Bone marrow smear
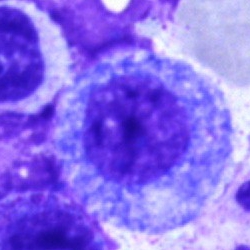

Morphology consistent with a progranulocyte.